Cell of interest centered in the field; bone marrow aspirate smear: 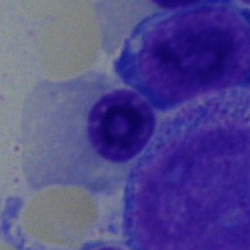
Morphology — nucleated red cell.